Bone marrow smear. May-Grünwald-Giemsa/Pappenheim stain: 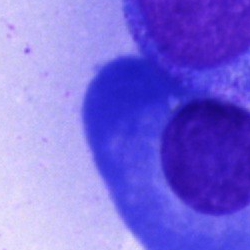Showing a plasma cell.